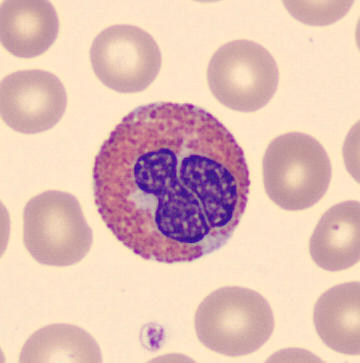
Cell at the center identified as an eosinophilic granulocyte. Acquisition: Peripheral blood film; May Grünwald-Giemsa stain.